May-Grünwald-Giemsa stain · bone marrow aspirate smear · single-cell crop
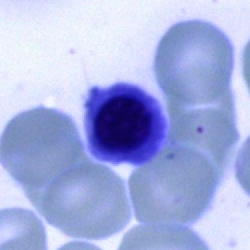 {"cell_type": "normoblast"}